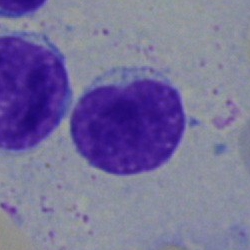
Showing a lymphocyte.